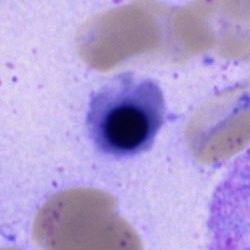
Q: What type of cell is this?
A: An erythroblast.